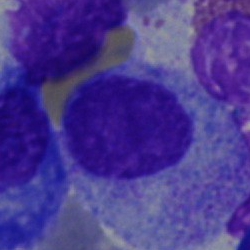

Cell type — myelocyte.